Bone marrow aspirate smear
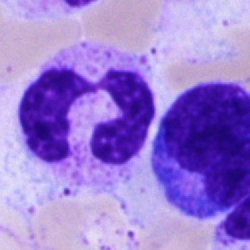
Morphological class: neutrophil (segmented).